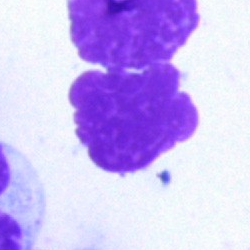Morphological class = artifact.